Bone marrow smear; May-Grünwald-Giemsa stain; brightfield microscopy, 40× oil immersion:
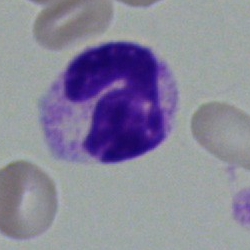

Q: What type of cell is this?
A: Polymorphonuclear neutrophil.